Peripheral blood film; Romanowsky-type stain:
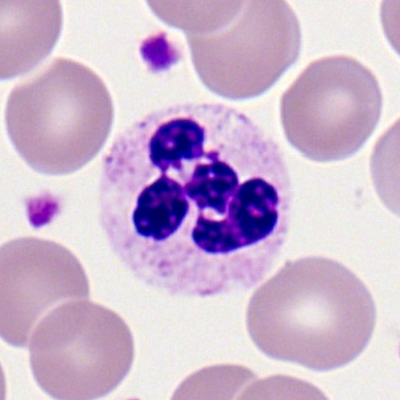

Morphological class = segmented neutrophil.